Bone marrow smear:
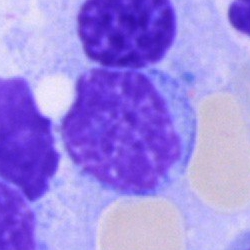 Morphology consistent with a lymphocyte.